Peripheral blood film: 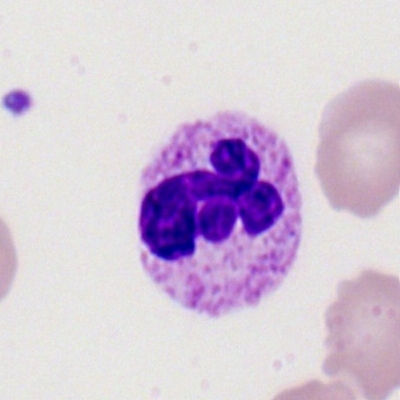The cell type is neutrophil (segmented).